Field centered on one cell; bone marrow smear; May-Grünwald-Giemsa/Pappenheim stain
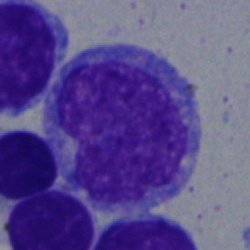 This is a monocyte.